Bone marrow aspirate smear; cropped around one cell:
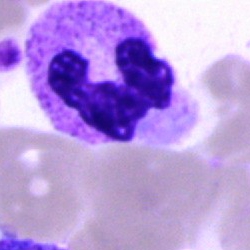Q: Which cell type is shown here?
A: Segmented neutrophil.